Bone marrow smear
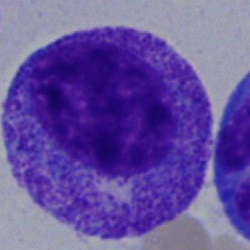 Specimen: bone marrow aspirate smear.
Cell type: promyelocyte.